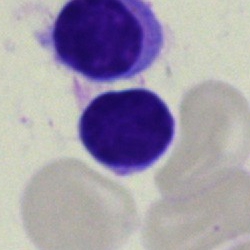
{"cell_type": "lymphocyte", "lineage": "lymphoid"}